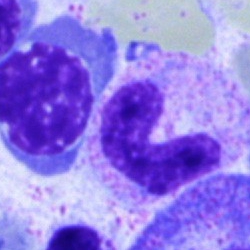Cell — neutrophil (segmented).